Brightfield microscopy, 40× oil immersion. Bone marrow smear
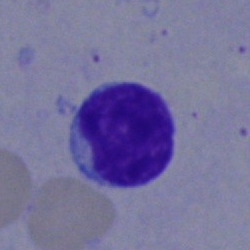
Cell: lymphocyte.